Pappenheim-stained. Bone marrow smear. Brightfield microscopy, 40× oil immersion:
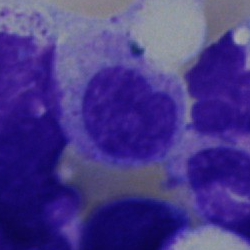 Specimen: bone marrow smear.
Classification: metamyelocyte.